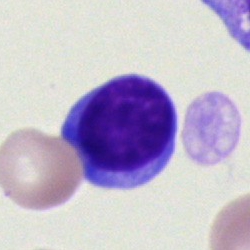 {"cell_type": "lymphocyte", "lineage": "lymphoid"}